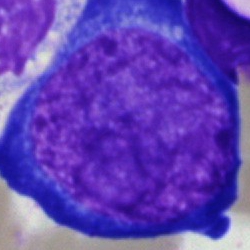

Showing a proerythroblast.